Bone marrow smear
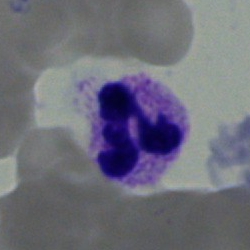Q: What cell is this?
A: It is a polymorphonuclear neutrophil.